Bone marrow smear · May-Grünwald-Giemsa/Pappenheim stain.
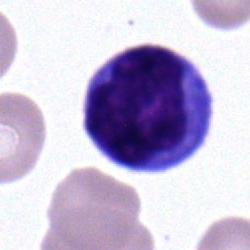
Impression → lymphocyte.